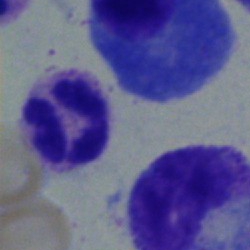

Morphological class = polymorphonuclear neutrophil.